Bone marrow aspirate smear:
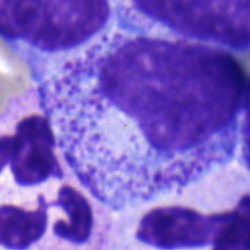Specimen: bone marrow aspirate smear.
Cell type: promyelocyte.